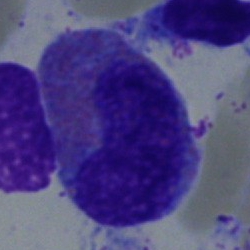

{"cell_type": "eosinophilic granulocyte", "lineage": "myeloid"}